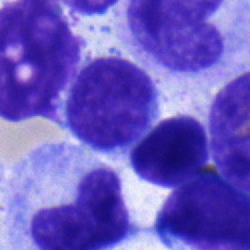Bone marrow aspirate smear, cell at the center — lymphocyte.